Brightfield microscopy, 40× oil immersion · bone marrow aspirate smear · cell of interest centered in the field: 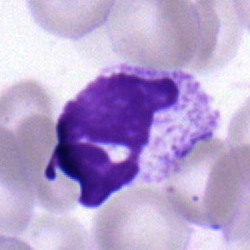 Morphological class = segmented neutrophil.